Bone marrow smear — 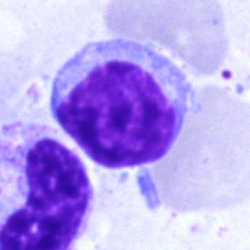Morphology consistent with a lymphocyte.